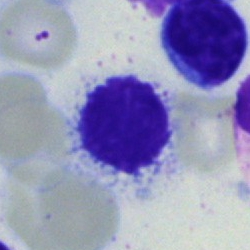
The cell type is lymphocyte.